Bone marrow aspirate smear — 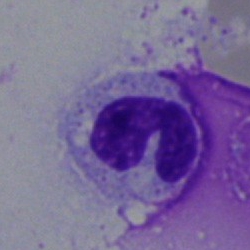Cell = neutrophil (segmented).